Peripheral blood smear · 400×400 px.
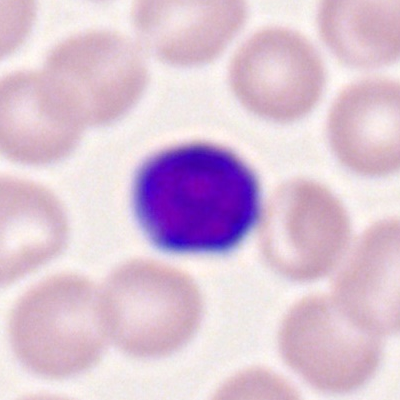
{"cell_type": "typical lymphocyte"}